MGG-stained. Bone marrow aspirate smear:
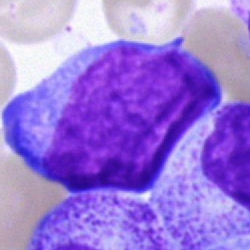
The morphological class is blast.